250×250. Bone marrow aspirate smear. Cell of interest centered in the field: 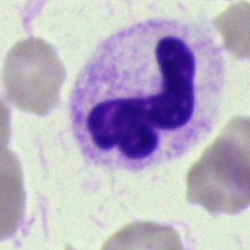 Morphology — neutrophil (segmented).